Bone marrow aspirate smear:
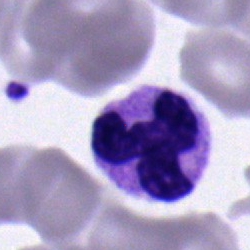

Morphological class: neutrophil (segmented).